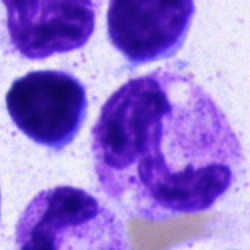 Specimen: bone marrow aspirate smear.
Cell type: neutrophil (segmented).